Bone marrow aspirate smear:
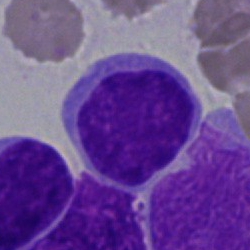

Lymphocyte.